Bone marrow smear
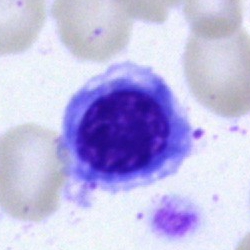
Cell at the center identified as a normoblast.